Bone marrow aspirate smear — 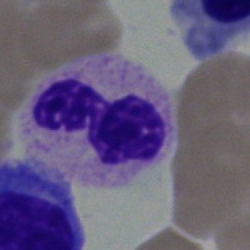 Cell: segmented neutrophil.